Cropped around one cell. Bone marrow smear
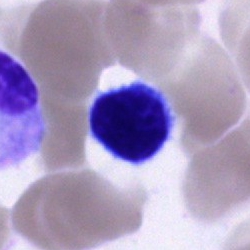
Morphological class — lymphocyte.